Cell of interest centered in the field · bone marrow smear · May-Grünwald-Giemsa/Pappenheim stain.
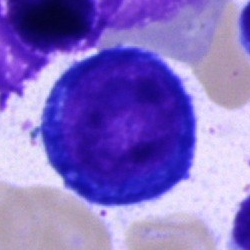
Showing a pronormoblast.